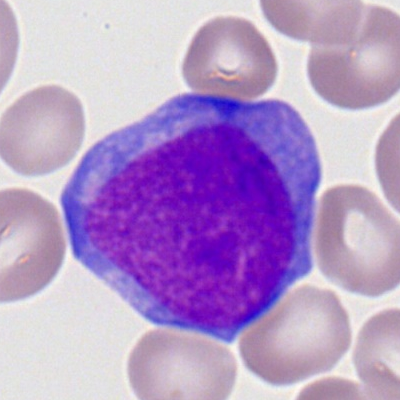

Specimen: peripheral blood film.
Morphological class: myeloblast.